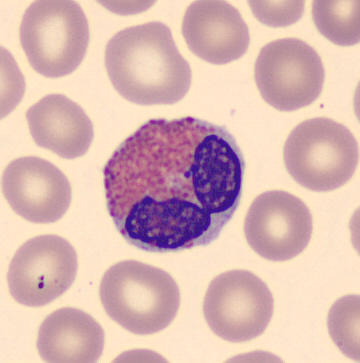

Image: Peripheral blood film; MGG stain; 360×363 px.

Cell = eosinophilic granulocyte.